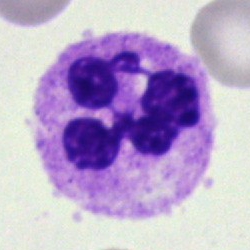

Specimen: bone marrow smear.
Cell: neutrophil (segmented).
Lineage: myeloid.